Bone marrow aspirate smear. 250×250 px
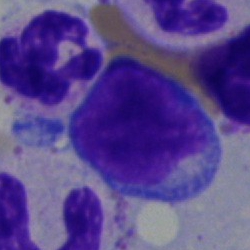Blast.